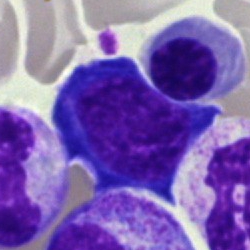
Impression → normoblast.